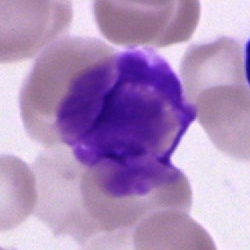 Artifact.